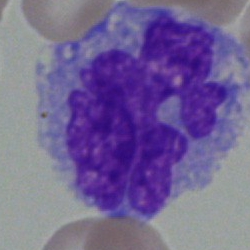

The cell is monocyte.